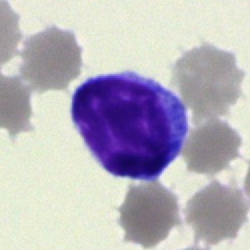Q: Which cell type is shown here?
A: This is a lymphocyte.